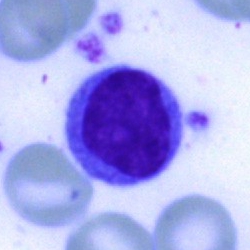
{"cell_type": "lymphocyte", "lineage": "lymphoid"}